Bone marrow aspirate smear · brightfield microscopy, 40× oil immersion · May-Grünwald-Giemsa stain: 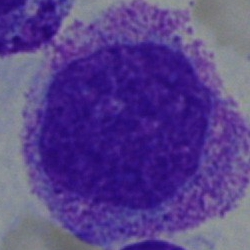Morphology consistent with a promyelocyte.